Bone marrow aspirate smear · cell of interest centered in the field · May-Grünwald-Giemsa stain — 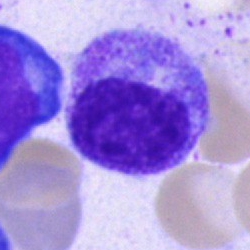

Q: Which cell type is shown here?
A: It is a myelocyte.